40× oil immersion · bone marrow aspirate smear · May-Grünwald-Giemsa stain: 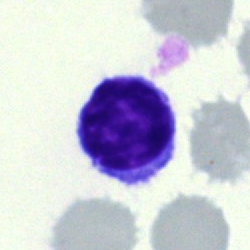
Cell type = lymphocyte.